Bone marrow smear
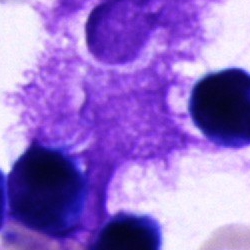 Unidentifiable cell.